Brightfield, 40× oil-immersion objective. Bone marrow aspirate smear
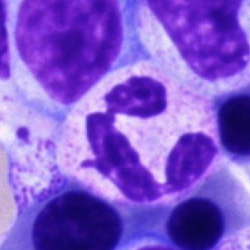 Cell at the center identified as a segmented neutrophil.